Peripheral blood film:
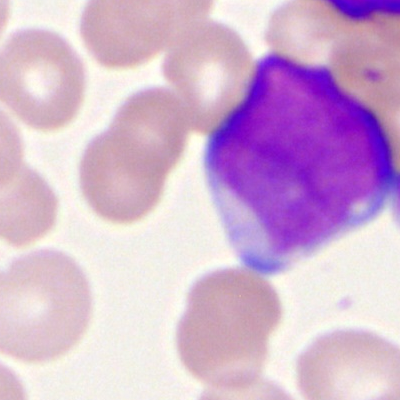 The morphological class is myeloblast.